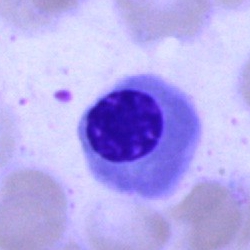 Classification — nucleated red blood cell.